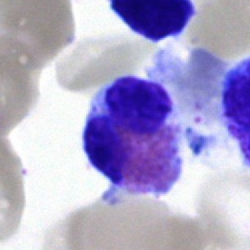Morphological class: eosinophilic granulocyte.